Bone marrow smear.
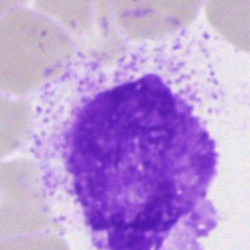Showing an artifact.